Brightfield, 40× oil-immersion objective; bone marrow smear; MGG-stained
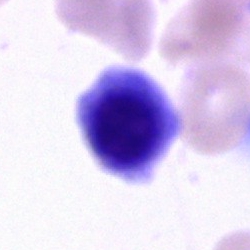

Q: What is shown here?
A: A normoblast.